Peripheral blood smear: 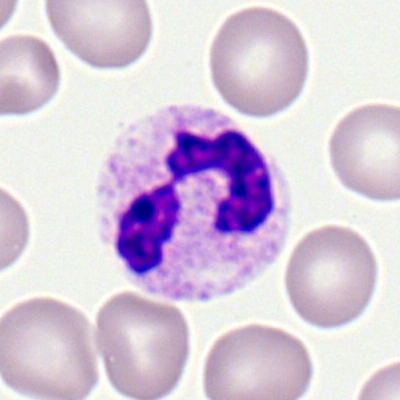Specimen: peripheral blood film.
Cell: segmented neutrophil.
Lineage: myeloid.